Bone marrow aspirate smear: 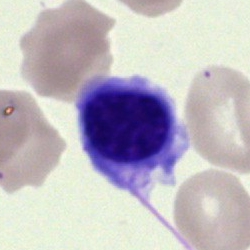
Q: What type of cell is this?
A: This is a lymphocyte.